Bone marrow aspirate smear
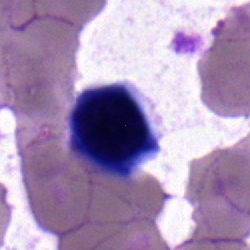Impression → nucleated red cell.